Bone marrow aspirate smear — 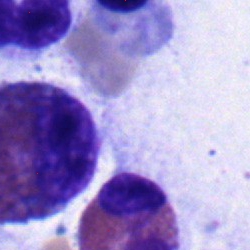
Showing an erythroblast.